Romanowsky-stained; peripheral blood smear.
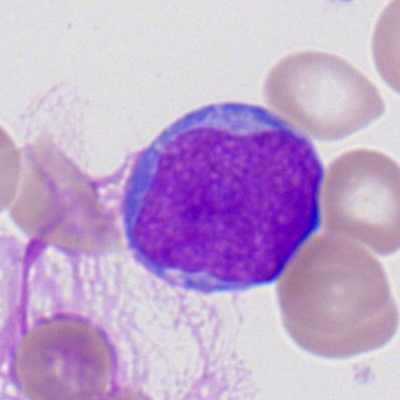 The cell shown is a myeloid blast.